Bone marrow smear. Brightfield, 40× oil-immersion objective
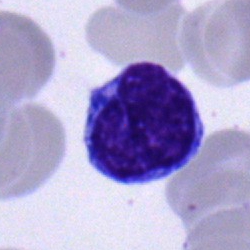 Morphology consistent with a lymphocyte.